100× objective, oil immersion. Peripheral blood film. Image size 400×400.
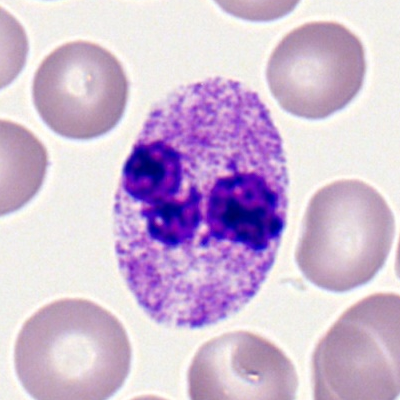 Classification — segmented neutrophil.